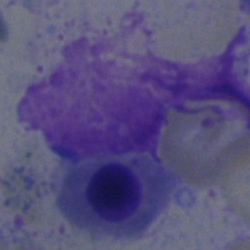Q: What is shown here?
A: It is an artifact.